Bone marrow aspirate smear
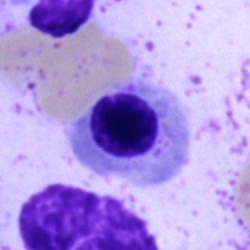Q: What cell is this?
A: A nucleated red cell.